Bone marrow aspirate smear; 250×250 px; 40× objective, oil immersion: 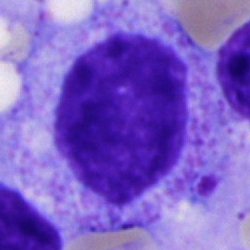 Specimen: bone marrow aspirate smear.
Cell: progranulocyte.
Lineage: myeloid.